Bone marrow smear
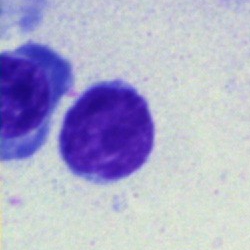

A plasmacyte.